Single-cell crop; bone marrow aspirate smear: 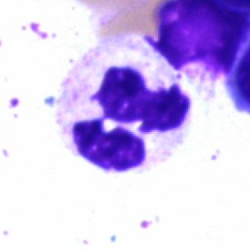

Classification: segmented neutrophil.